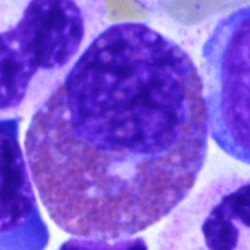The cell is eosinophil.